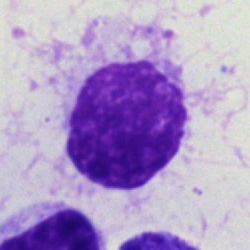

The cell shown is an artifact.